MGG-stained. Bone marrow aspirate smear:
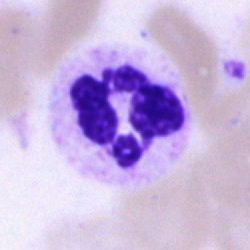
Q: What cell is this?
A: It is a polymorphonuclear neutrophil.